Bone marrow aspirate smear
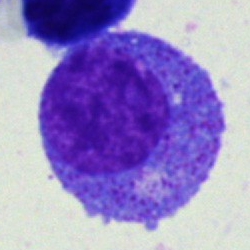
Cell: progranulocyte.